40× oil immersion · bone marrow smear · 250×250 — 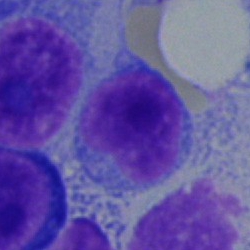

Q: Which cell type is shown here?
A: Lymphocyte.